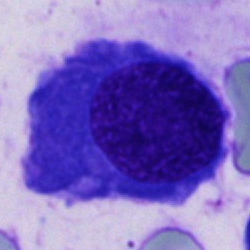
A normoblast.